Bone marrow smear. 250 by 250 pixels:
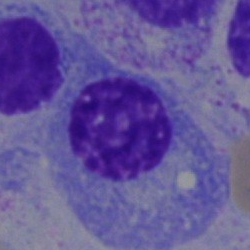The cell is plasma cell.